Bone marrow aspirate smear:
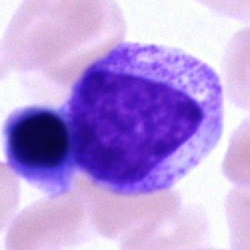
Impression — myelocyte.